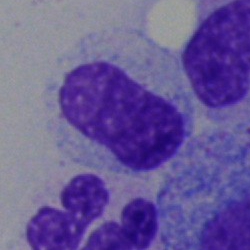 A stab cell on a bone marrow smear.